Bone marrow smear: 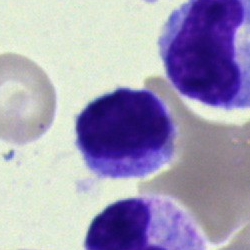

The cell shown is a lymphocyte.